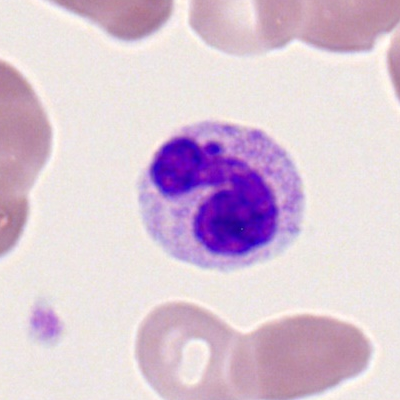
Morphological class = segmented neutrophil.